250×250 · bone marrow aspirate smear
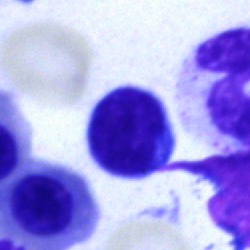Morphology → lymphocyte.